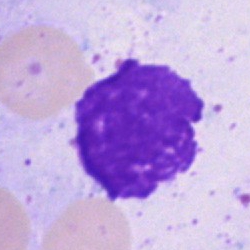
Q: What is shown here?
A: Artifact.